Cropped around one cell · bone marrow smear · 250×250 — 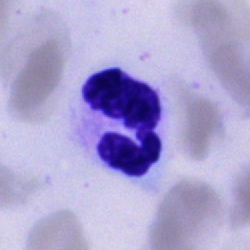
A polymorphonuclear neutrophil.